May-Grünwald-Giemsa/Pappenheim stain; bone marrow smear — 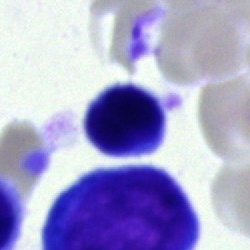

This is a lymphocyte.